Pappenheim-stained; bone marrow smear — 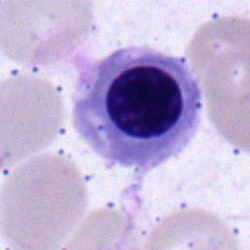 This is a nucleated red cell.